Bone marrow smear
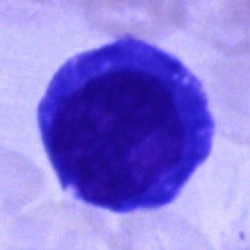
The cell shown is a blast.